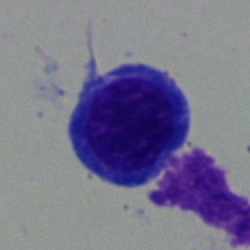 Bone marrow aspirate smear, cell at the center — normoblast.